Bone marrow smear. 250×250: 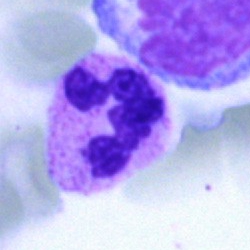 Q: What cell is this?
A: It is a neutrophil (segmented).